Bone marrow aspirate smear — 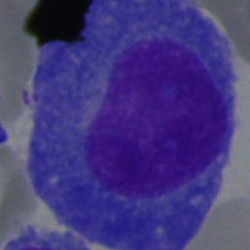Specimen: bone marrow smear.
Cell: plasma cell.
Lineage: lymphoid.